Pappenheim-stained · bone marrow smear: 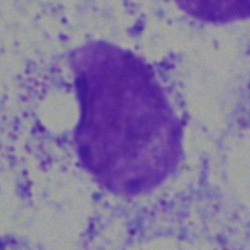
The morphological class is artifact.